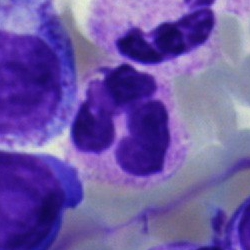Cell — segmented neutrophil.